Peripheral blood film. 360 by 363 pixels. May-Grünwald-Giemsa-stained
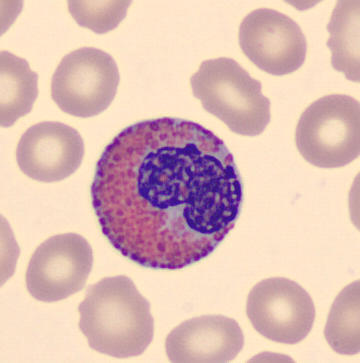Specimen: peripheral blood smear.
Cell: eosinophilic granulocyte.
Lineage: myeloid.